Bone marrow aspirate smear
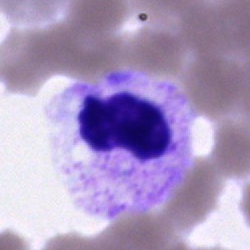 Q: What is shown here?
A: It is an artefact.